Bone marrow aspirate smear; cell of interest centered in the field — 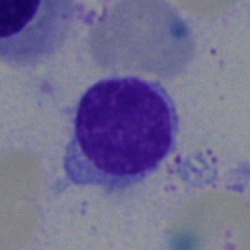Morphological class — lymphocyte.